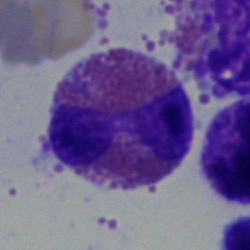

Single-cell crop from a bone marrow smear: eosinophil.